Bone marrow smear:
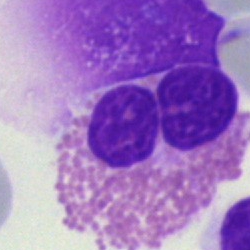 Cell at the center identified as an eosinophil.